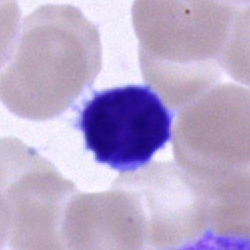
A lymphocyte.